Bone marrow aspirate smear:
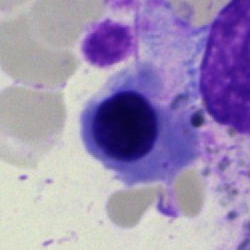 Cell — erythroblast.